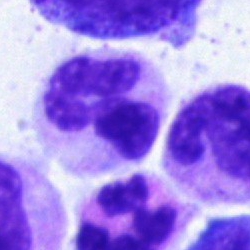Specimen: bone marrow smear.
Morphological class: neutrophil (segmented).
Lineage: myeloid.